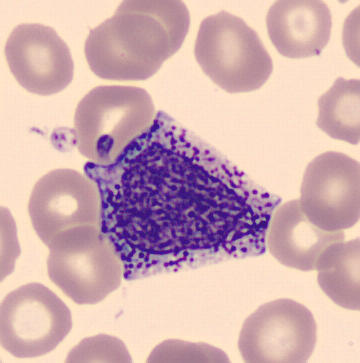 Specimen: peripheral blood film.
Classification: progranulocyte.
Lineage: myeloid.